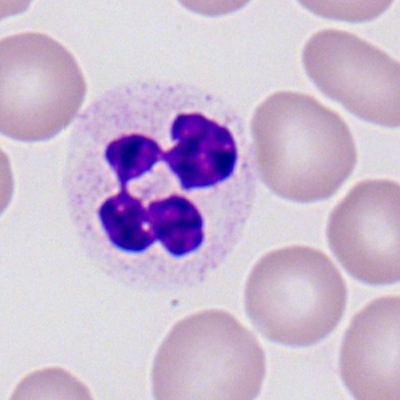Cell at the center identified as a segmented neutrophil.